Bone marrow aspirate smear — 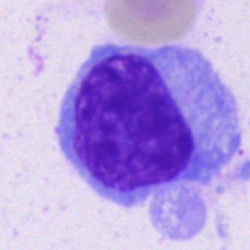
Plasmacyte.